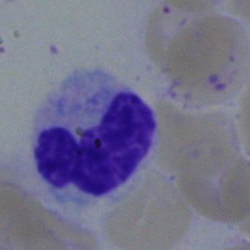Cell type — monocyte.